Bone marrow aspirate smear:
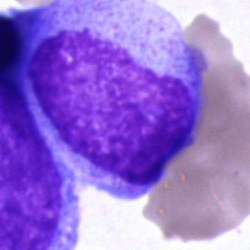 The cell shown is a promyelocyte.